Bone marrow aspirate smear; image size 250×250; 40× objective, oil immersion — 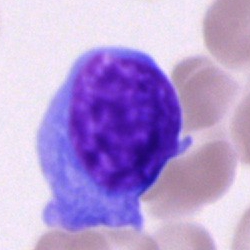 Specimen: bone marrow smear.
Classification: blast cell.